Bone marrow aspirate smear.
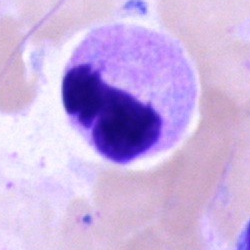
{"cell_type": "segmented neutrophil", "lineage": "myeloid"}